Bone marrow aspirate smear.
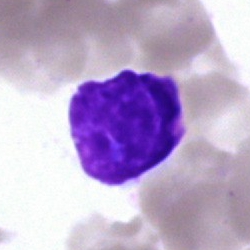 Morphology — artifact.